Single-cell crop · bone marrow aspirate smear · 250×250
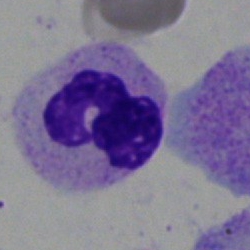

Impression → neutrophil (segmented).